Romanowsky stain · peripheral blood film · 100× oil immersion, 14.14 px/µm — 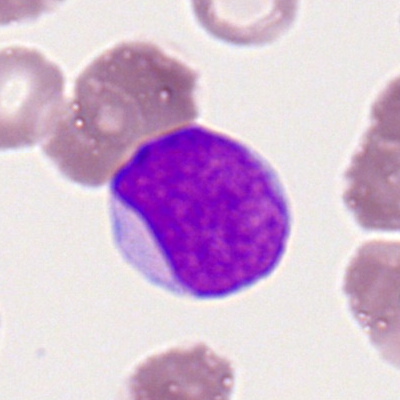

Cell at the center identified as a myeloid blast.